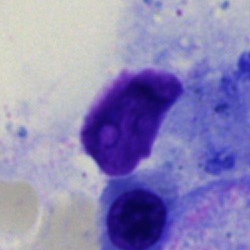Q: What is shown here?
A: An artifact.